Bone marrow smear.
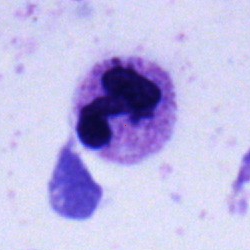Impression → polymorphonuclear neutrophil.